Bone marrow smear · brightfield, 40× oil-immersion objective · field centered on one cell: 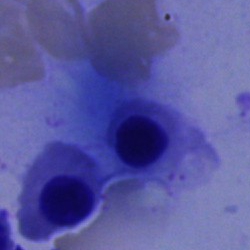
Morphology consistent with a nucleated red blood cell.